Bone marrow smear:
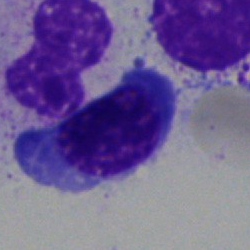
Nucleated red cell.